Pappenheim-stained. Bone marrow smear. Cropped around one cell: 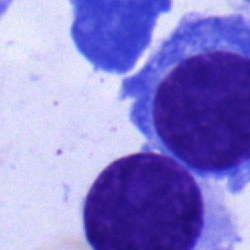 Cell type — plasmacyte.